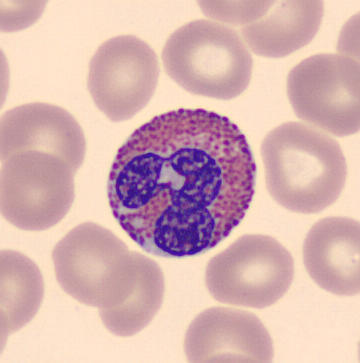
Cell at the center identified as an eosinophil.

Image: Cropped around one cell. May Grünwald-Giemsa stain. Peripheral blood film.